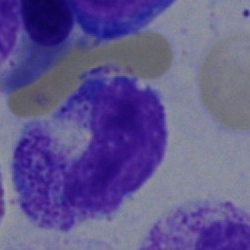Specimen: bone marrow smear.
Cell type: metamyelocyte.